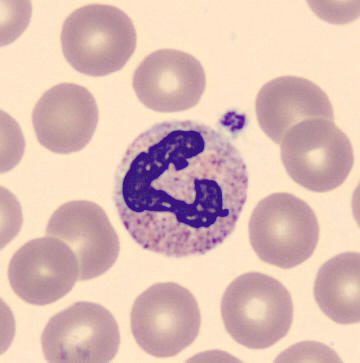 The cell is neutrophil (segmented). Image: CellaVision DM96; peripheral blood smear.